Peripheral blood film; 400 by 400 pixels:
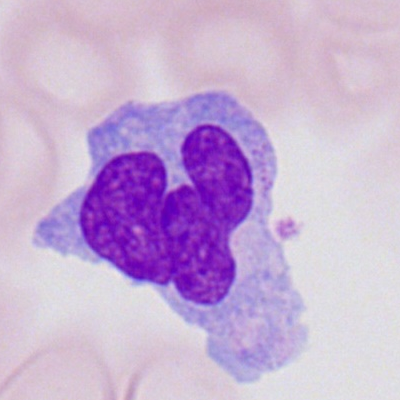 The cell type is monocyte.